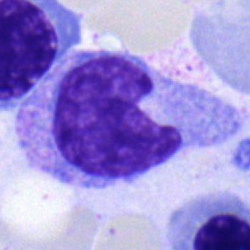
Single-cell crop from a bone marrow smear: myelocyte.